Bone marrow aspirate smear · brightfield, 40× oil-immersion objective · image size 250×250.
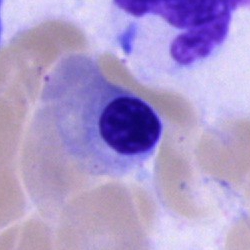 Q: Identify the cell.
A: Normoblast.